Bone marrow aspirate smear — 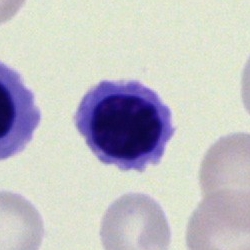
Impression → normoblast.